Romanowsky stain. 400×400 px. Peripheral blood smear:
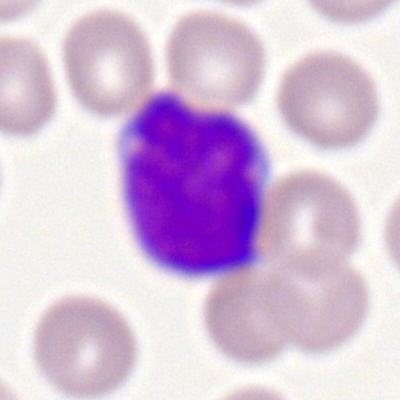
Showing a myeloid blast.